Bone marrow aspirate smear:
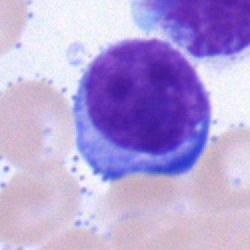
Q: What is shown here?
A: Lymphocyte.